Bone marrow smear.
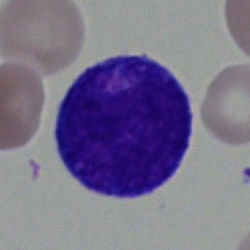
Morphology consistent with a progranulocyte.